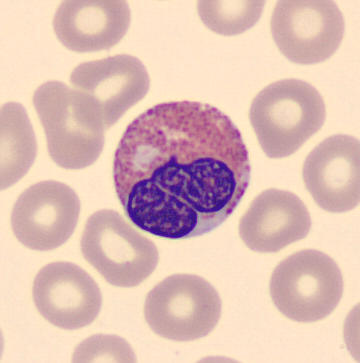 Eosinophilic granulocyte.